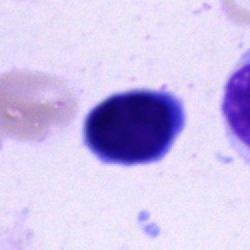

Cell at the center identified as a lymphocyte.